Brightfield, 100× oil-immersion objective; peripheral blood smear: 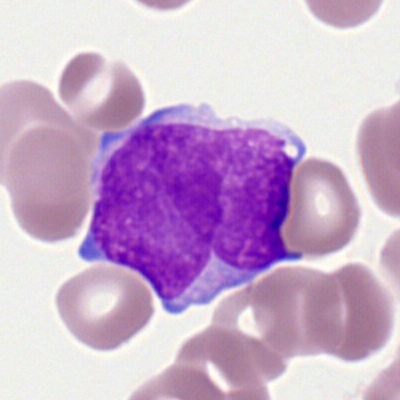
The cell type is myeloid blast.